Bone marrow aspirate smear.
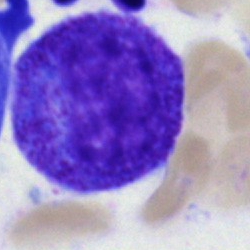 Specimen: bone marrow smear.
Classification: progranulocyte.
Lineage: myeloid.